Bone marrow smear · Pappenheim-stained.
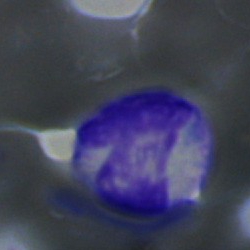Q: What cell is this?
A: A band neutrophil.